Peripheral blood film. Single-cell crop — 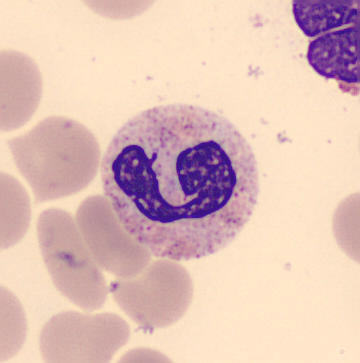

Cell type = segmented neutrophil.